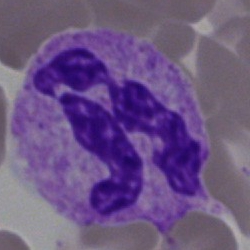
Cell — neutrophil (segmented).